Bone marrow smear
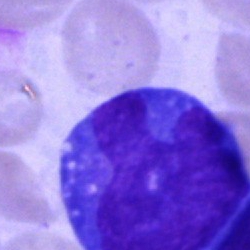

Specimen: bone marrow aspirate smear.
Morphological class: blast cell.